Bone marrow aspirate smear
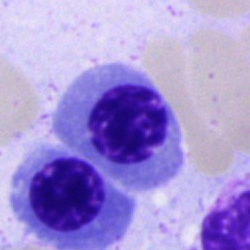Specimen: bone marrow smear.
Morphological class: nucleated red cell.
Lineage: erythroid.